Bone marrow aspirate smear · May-Grünwald-Giemsa stain · single-cell crop:
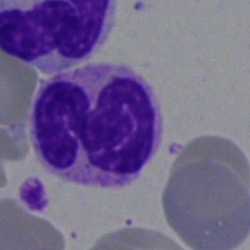

Morphological class: neutrophil (segmented).